Peripheral blood film: 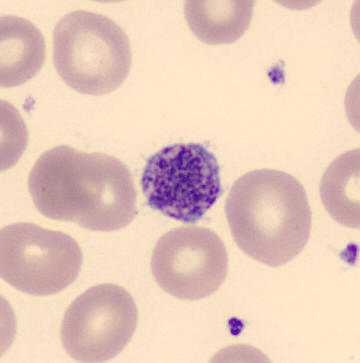 Specimen: peripheral blood film.
Classification: platelet (thrombocyte).